Bone marrow smear · cell of interest centered in the field · 40× oil immersion.
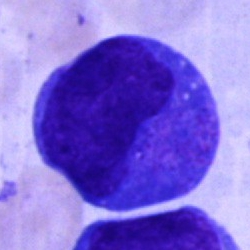
Classification: blast.